Romanowsky-stained · peripheral blood smear · single-cell crop: 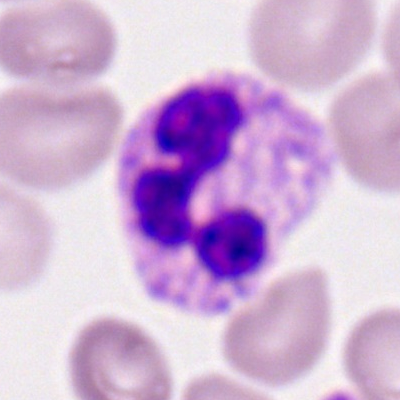Q: What type of cell is this?
A: This is a segmented neutrophil.